Bone marrow smear: 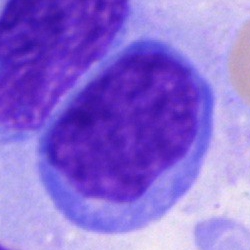
Cell at the center identified as a blast.